Bone marrow aspirate smear.
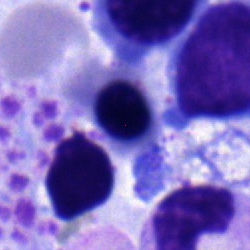

Morphology consistent with an erythroblast.